Bone marrow aspirate smear — 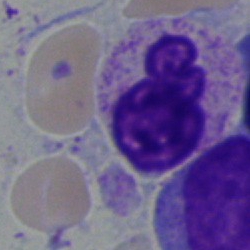Morphology consistent with a polymorphonuclear neutrophil.